Bone marrow aspirate smear: 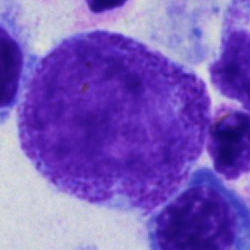Specimen: bone marrow smear.
Cell: myelocyte.
Lineage: myeloid.